Romanowsky-type stain; 400 by 400 pixels; peripheral blood film:
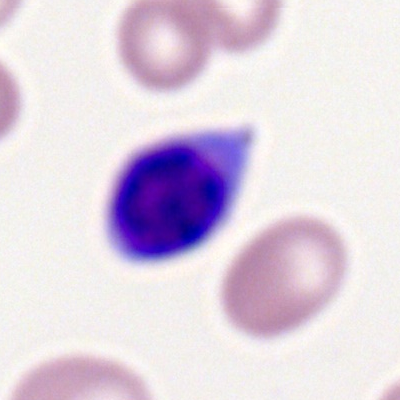Specimen: peripheral blood film.
Cell type: lymphocyte.